Bone marrow smear:
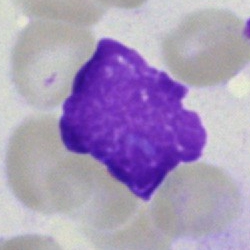 Morphology → artifact.